Bone marrow smear; cropped around one cell: 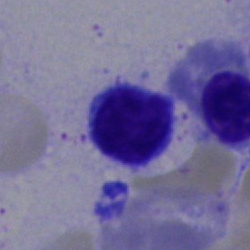The cell shown is a lymphocyte.